Peripheral blood smear: 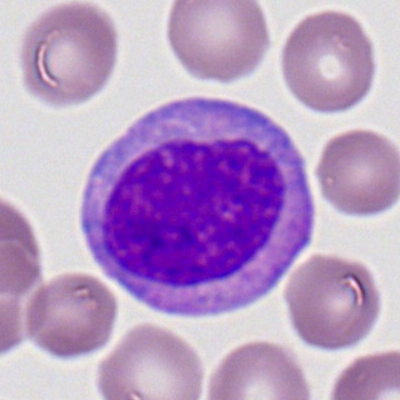
Q: Identify the cell.
A: It is a myeloid blast.